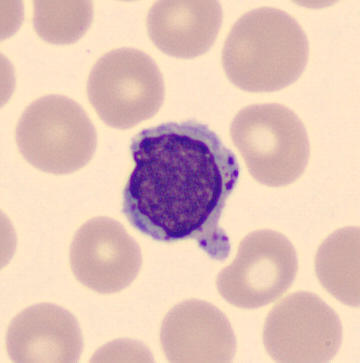

Impression — lymphocyte.